MGG-stained; bone marrow smear
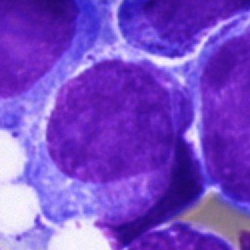Q: What cell is this?
A: A blast.